Bone marrow aspirate smear
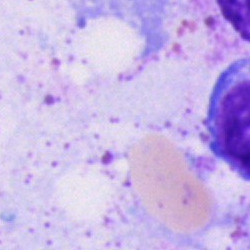 Specimen: bone marrow aspirate smear.
Morphological class: artifact.